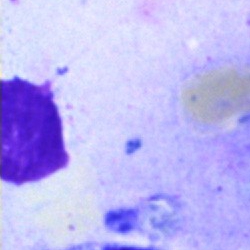 Bone marrow smear showing an artefact.